Bone marrow aspirate smear. 250×250 — 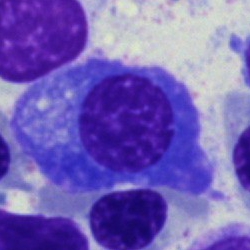Q: What type of cell is this?
A: This is a plasma cell.